250×250 px. Bone marrow aspirate smear — 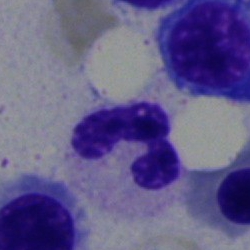{"cell_type": "segmented neutrophil", "lineage": "myeloid"}